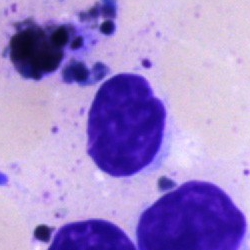

Specimen: bone marrow aspirate smear.
Cell type: artifact.